Bone marrow aspirate smear
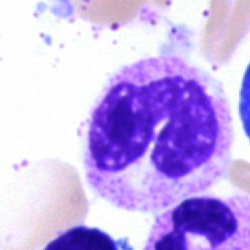

Specimen: bone marrow smear.
Cell: neutrophil (band).
Lineage: myeloid.